May-Grünwald-Giemsa/Pappenheim stain. Brightfield, 40× oil-immersion objective. Bone marrow smear — 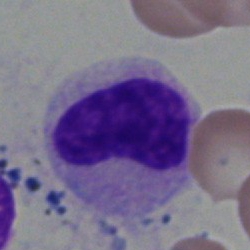

Metamyelocyte.